Bone marrow smear. 40× objective, oil immersion: 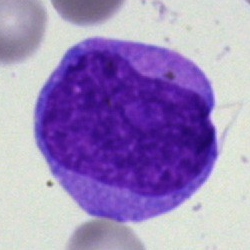

Impression — blast cell.